Bone marrow aspirate smear
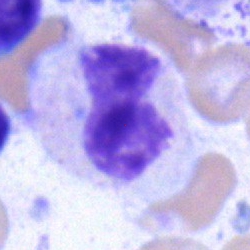Cell = neutrophil (band).